MGG-stained. Cropped around one cell. Bone marrow smear: 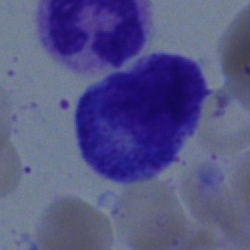Specimen: bone marrow smear.
Classification: myelocyte.